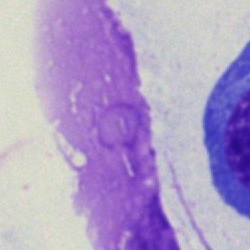

An artefact on a bone marrow smear.